Bone marrow aspirate smear:
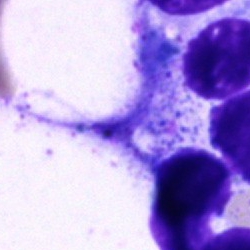This is an artefact.